Bone marrow aspirate smear: 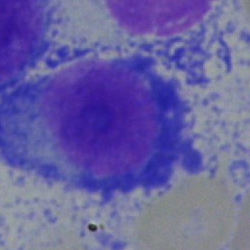

Morphology consistent with a plasmacyte.